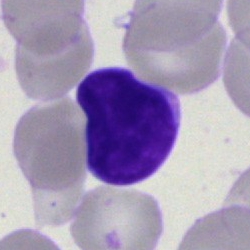

The cell is lymphocyte.